Bone marrow aspirate smear:
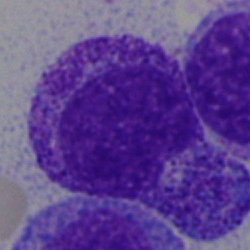

A myelocyte.